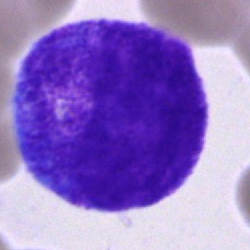

Showing a promyelocyte.